Field centered on one cell. Peripheral blood smear:
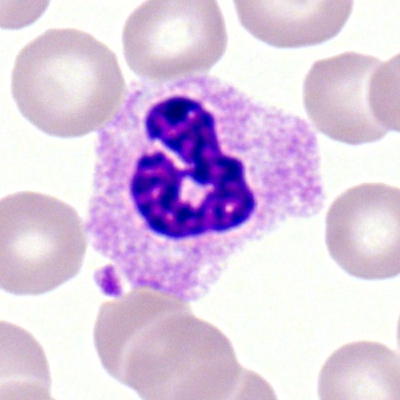
Showing a neutrophil (segmented).